Bone marrow smear.
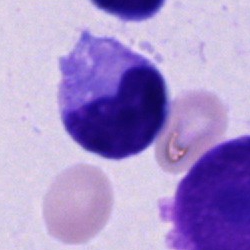

Cell: unidentifiable cell.